Bone marrow aspirate smear:
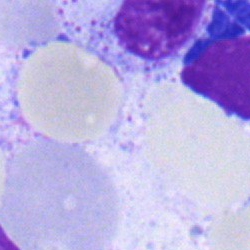 Metamyelocyte.